Peripheral blood smear.
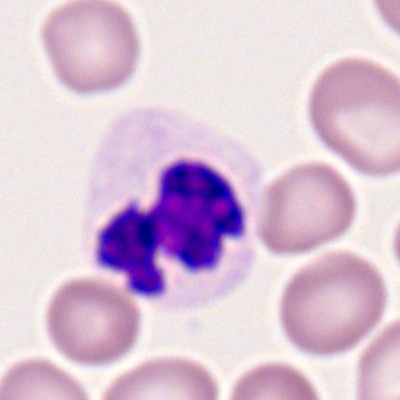Morphology consistent with a neutrophil (segmented).